Bone marrow aspirate smear · cropped around one cell — 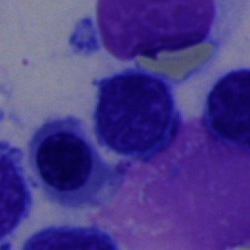

Morphology — lymphocyte.